Bone marrow smear — 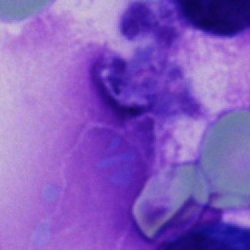
Morphology consistent with an artefact.